Bone marrow aspirate smear — 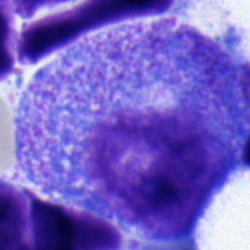 The cell type is promyelocyte.